Image size 250×250; MGG-stained; bone marrow smear — 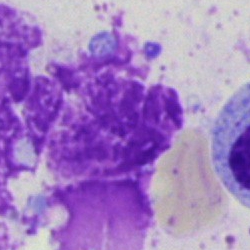The cell is artefact.